Bone marrow aspirate smear. 40× oil immersion: 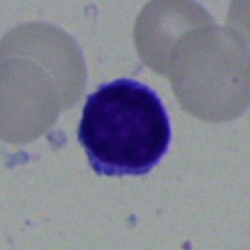

Cell type = lymphocyte.